Bone marrow aspirate smear · field centered on one cell: 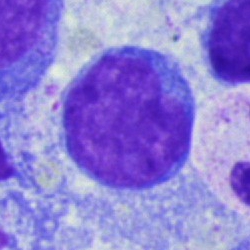

Blast cell.